Bone marrow smear — 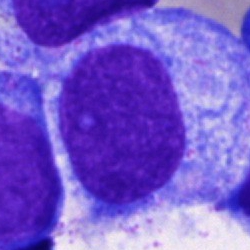 Promyelocyte.